Bone marrow aspirate smear.
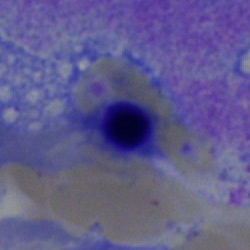

Nucleated red cell.